40× oil immersion; bone marrow aspirate smear — 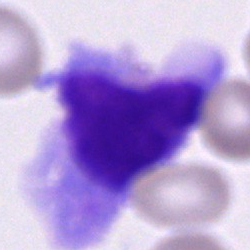

Unidentifiable cell.